May-Grünwald-Giemsa/Pappenheim stain. Bone marrow aspirate smear.
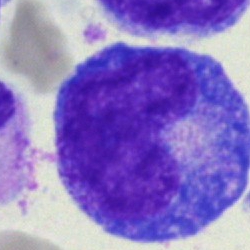

Cell type — progranulocyte.